250×250 · bone marrow aspirate smear.
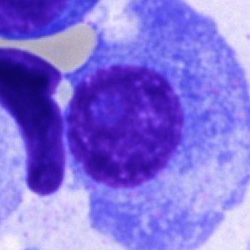
Impression — plasma cell.